250×250 · bone marrow smear — 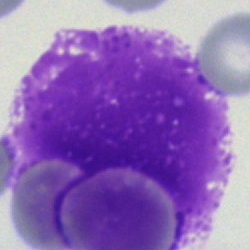

The cell shown is an artefact.